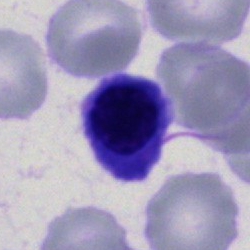Impression → erythroblast.